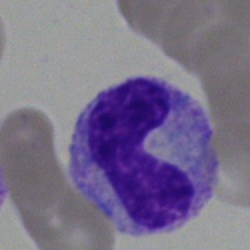 Classification — neutrophil (band).